Bone marrow smear · brightfield microscopy, 40× oil immersion: 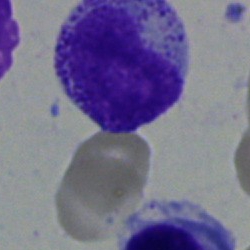
The cell type is myelocyte.